40× oil immersion · bone marrow smear: 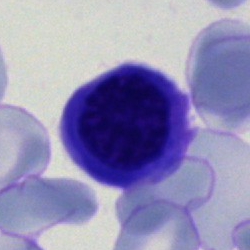

{"cell_type": "nucleated red blood cell"}